Bone marrow smear
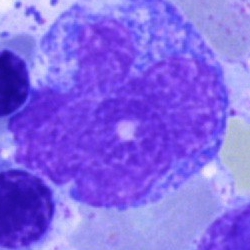 Morphology consistent with a monocyte.